Bone marrow smear; 250 by 250 pixels.
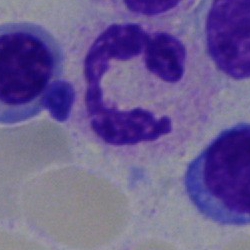 {"cell_type": "polymorphonuclear neutrophil", "lineage": "myeloid"}